Bone marrow smear — 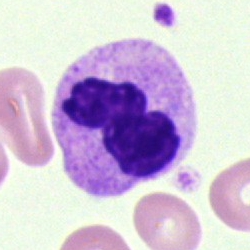

Cell at the center identified as a polymorphonuclear neutrophil.